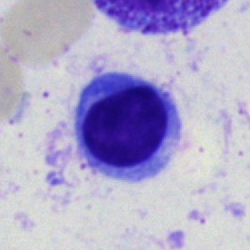Q: What type of cell is this?
A: A plasmacyte.